Bone marrow smear; cropped around one cell; brightfield microscopy, 40× oil immersion:
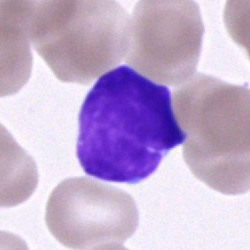
Cell at the center identified as a lymphocyte.